Bone marrow smear; Pappenheim-stained — 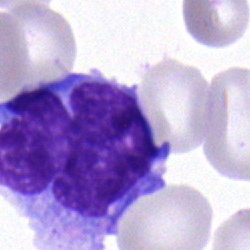This is a monocyte.